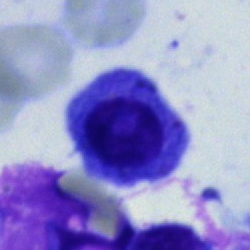

Bone marrow smear showing a nucleated red cell.